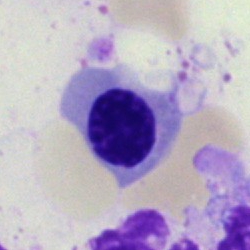

Specimen: bone marrow aspirate smear.
Classification: erythroblast.
Lineage: erythroid.